Brightfield, 100× oil-immersion objective. Peripheral blood smear. Romanowsky-type stain
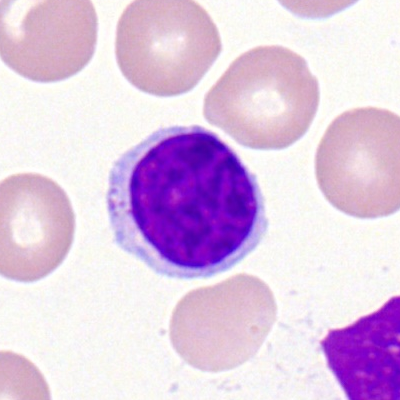

Q: Identify the cell.
A: Lymphocyte.